Image size 250×250. Bone marrow smear: 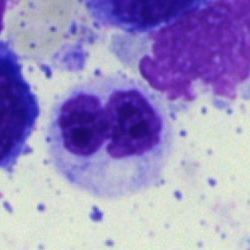 Cell — polymorphonuclear neutrophil.